Brightfield microscopy, 40× oil immersion · cropped around one cell · bone marrow smear — 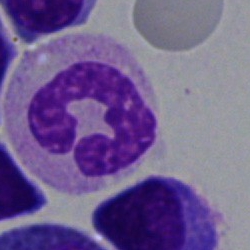 The classification is segmented neutrophil.